Bone marrow aspirate smear. Cell of interest centered in the field
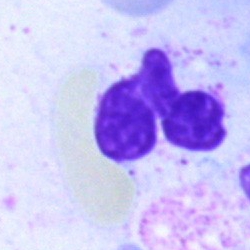 Artifact.